250×250 px. Bone marrow aspirate smear. May-Grünwald-Giemsa/Pappenheim stain:
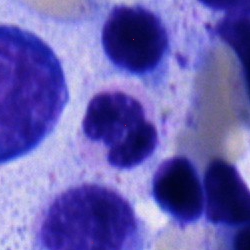

Neutrophil (segmented).